Bone marrow aspirate smear:
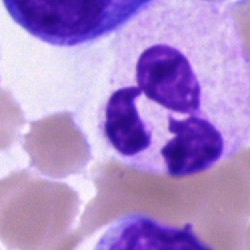
Cell = segmented neutrophil.